Bone marrow smear · Pappenheim-stained · cell of interest centered in the field
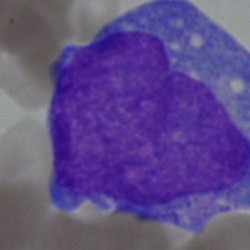 Classification = blast cell.